Brightfield microscopy, 40× oil immersion. Bone marrow smear — 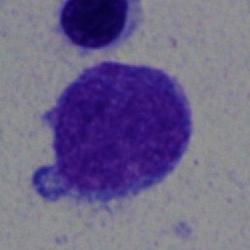

Lymphocyte.